Peripheral blood film; Romanowsky-type stain
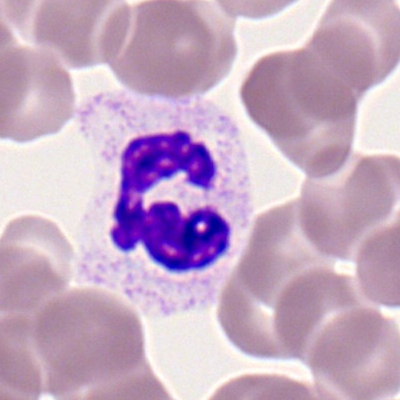The cell shown is a polymorphonuclear neutrophil.